Bone marrow smear:
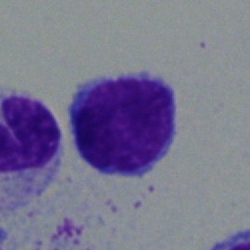
Morphology consistent with a lymphocyte.